Bone marrow smear: 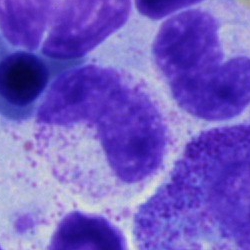 Impression → metamyelocyte.